Bone marrow smear — 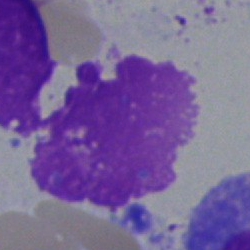 Specimen: bone marrow aspirate smear.
Cell type: artefact.